Bone marrow smear:
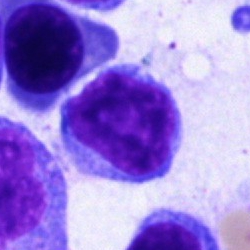

{"cell_type": "lymphocyte", "lineage": "lymphoid"}